Brightfield, 40× oil-immersion objective. Bone marrow smear
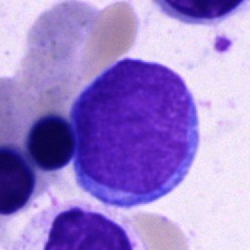
Showing a blast.